Peripheral blood film: 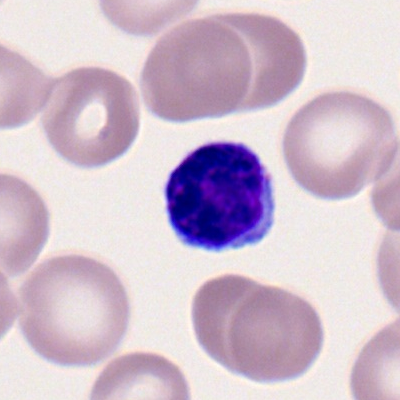
Lymphocyte.